Bone marrow smear; May-Grünwald-Giemsa stain: 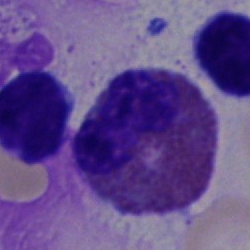
Cell type = eosinophilic granulocyte.